40× oil immersion. Bone marrow aspirate smear.
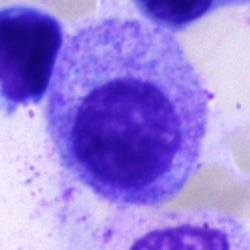The cell is myelocyte.